May-Grünwald-Giemsa/Pappenheim stain. Bone marrow aspirate smear:
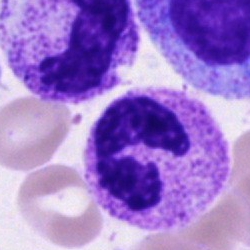
Morphology — polymorphonuclear neutrophil.